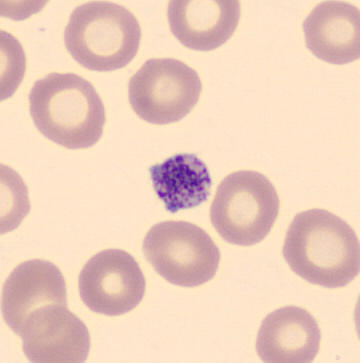 The cell type is platelet (thrombocyte).
Image: Peripheral blood film.